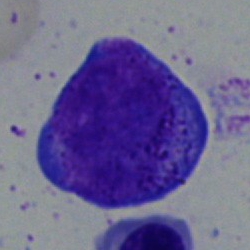

Bone marrow smear showing a progranulocyte.